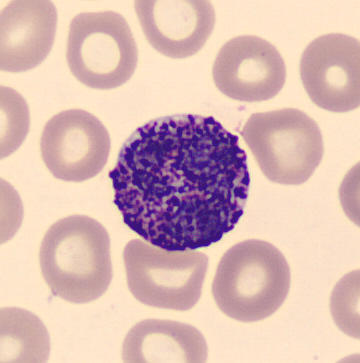

Cell type = basophilic granulocyte.
Single-cell crop; peripheral blood film; 360×363 px.